Pappenheim-stained. Bone marrow smear: 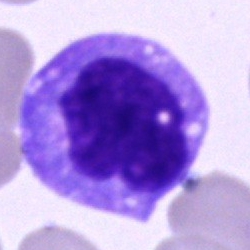 Specimen: bone marrow aspirate smear.
Cell type: monocyte.